Bone marrow aspirate smear · single-cell crop · MGG-stained:
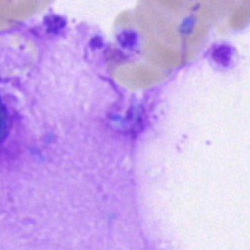
The cell type is artefact.